Bone marrow smear
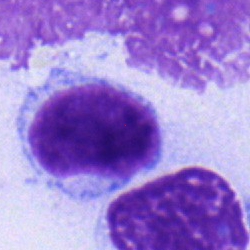

Morphology consistent with a lymphocyte.